Bone marrow aspirate smear:
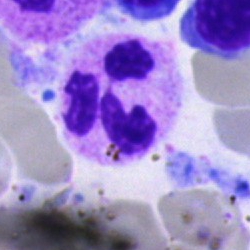 Morphological class — polymorphonuclear neutrophil.